Bone marrow smear; cell of interest centered in the field — 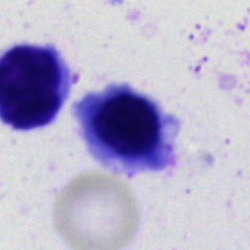
A normoblast.